Brightfield microscopy, 40× oil immersion · bone marrow smear · May-Grünwald-Giemsa stain.
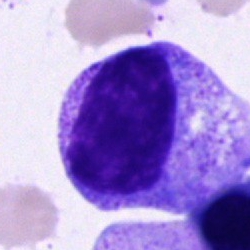Morphology — progranulocyte.